Peripheral blood smear.
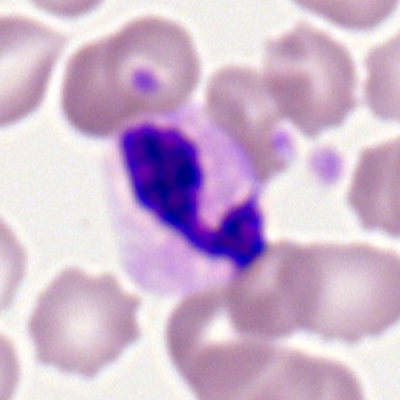

Polymorphonuclear neutrophil.